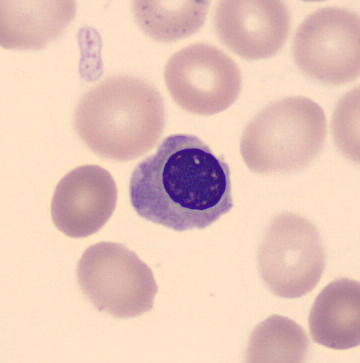Classification: nucleated red cell.